Brightfield, 40× oil-immersion objective; bone marrow aspirate smear:
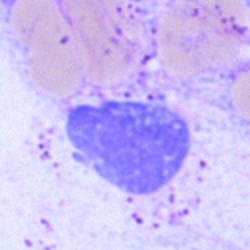Showing an artifact.